Bone marrow aspirate smear: 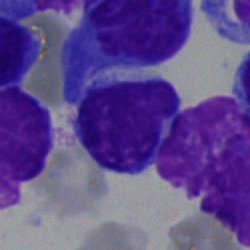 {"cell_type": "lymphocyte", "lineage": "lymphoid"}